Bone marrow smear. May-Grünwald-Giemsa/Pappenheim stain. 250×250 px: 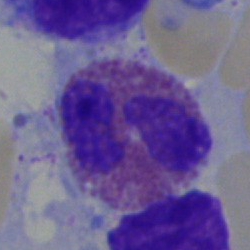Cell type: eosinophil.